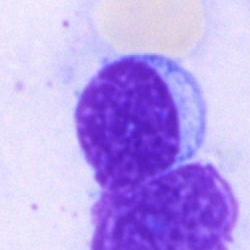Morphology → lymphocyte.